Bone marrow aspirate smear:
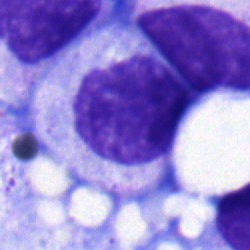 A myelocyte.